Bone marrow aspirate smear:
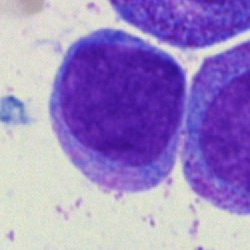 This is a blast cell.